Bone marrow smear: 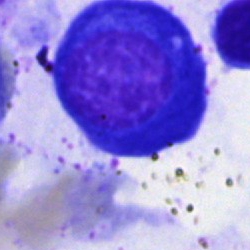
Cell type — nucleated red cell.